Bone marrow smear · cell of interest centered in the field
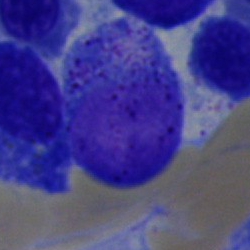

{"cell_type": "promyelocyte", "lineage": "myeloid"}